Bone marrow smear. Image size 250×250. May-Grünwald-Giemsa stain: 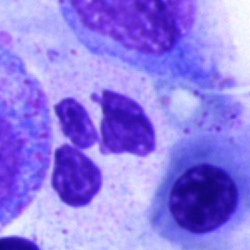
Q: What is shown here?
A: A polymorphonuclear neutrophil.